Bone marrow aspirate smear
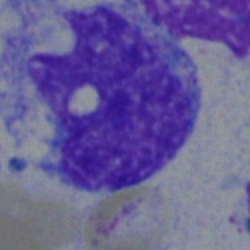 Impression — monocyte.